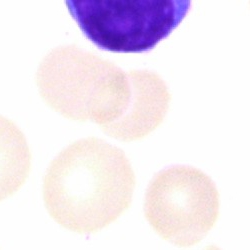 Lymphocyte.